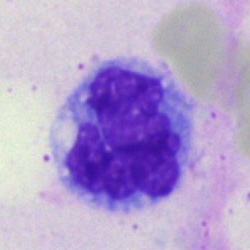

Q: What type of cell is this?
A: It is a monocyte.